40× oil immersion; bone marrow smear:
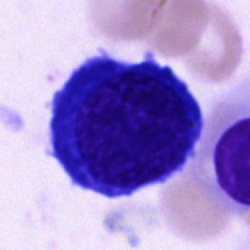

Morphology consistent with an erythroblast.